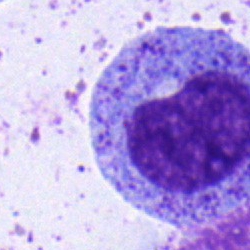
Classification = progranulocyte.